Image size 250×250. Bone marrow aspirate smear:
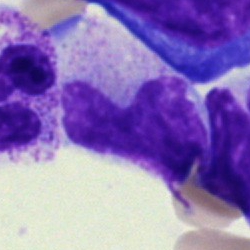Impression — band neutrophil.